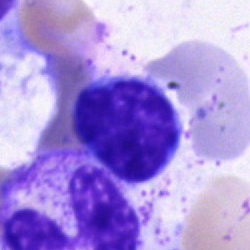The cell type is lymphocyte.